Bone marrow aspirate smear. May-Grünwald-Giemsa/Pappenheim stain.
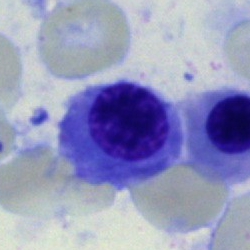Specimen: bone marrow smear.
Cell type: nucleated red cell.
Lineage: erythroid.